Bone marrow aspirate smear:
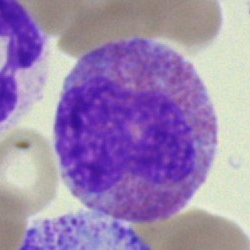

The cell shown is an eosinophil.